Image size 250×250; bone marrow aspirate smear; single-cell crop — 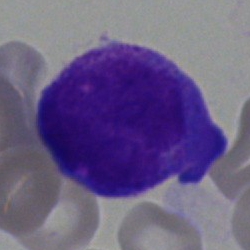

The cell shown is a blast.